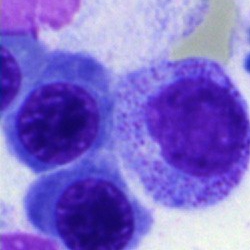

Q: What type of cell is this?
A: This is a myelocyte.